Bone marrow smear — 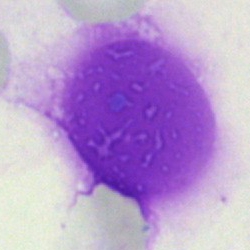
Classification = artefact.